MGG-stained · bone marrow smear · field centered on one cell:
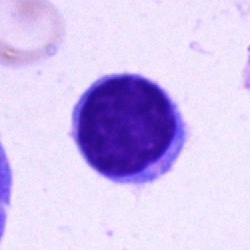
{"cell_type": "lymphocyte"}